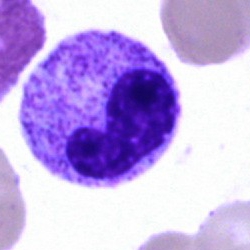 {"cell_type": "stab cell", "lineage": "myeloid"}